Bone marrow smear:
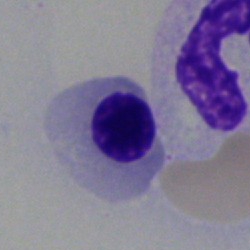

Classification = nucleated red blood cell.